Bone marrow smear: 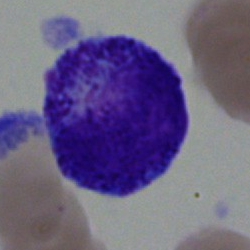Q: What cell is this?
A: It is a myelocyte.